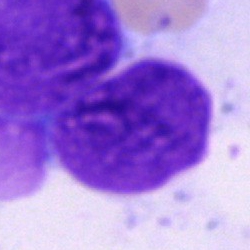An artefact.